M8 digital microscope (Precipoint), 100× oil immersion; peripheral blood film — 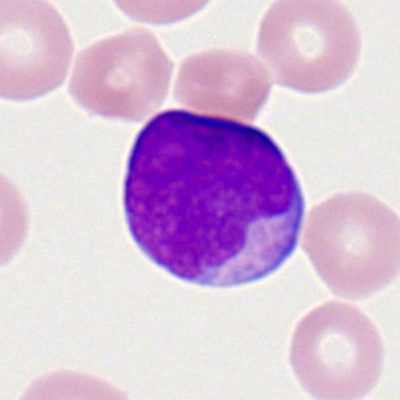 Specimen: peripheral blood film.
Classification: myeloid blast.